Bone marrow aspirate smear:
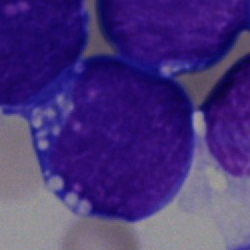 A blast.